Bone marrow aspirate smear — 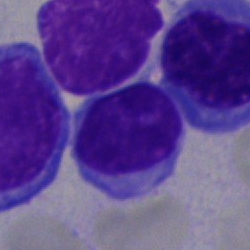 Q: Identify the cell.
A: Lymphocyte.